Bone marrow smear; single-cell crop; brightfield microscopy, 40× oil immersion:
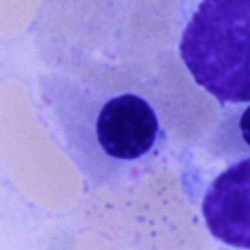A normoblast.